Bone marrow smear
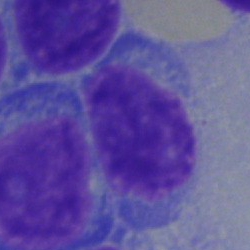

Specimen: bone marrow smear.
Cell type: lymphocyte.
Lineage: lymphoid.